Peripheral blood film; 100× objective, oil immersion.
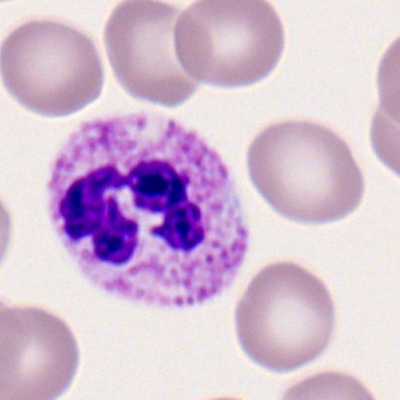Morphology consistent with a segmented neutrophil.